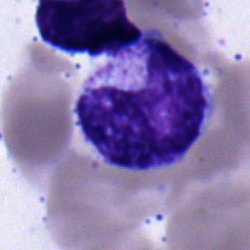

Morphology — metamyelocyte.